Bone marrow aspirate smear. Brightfield microscopy, 40× oil immersion. Cropped around one cell — 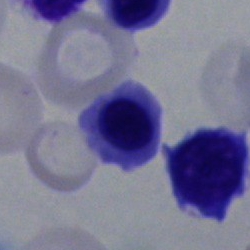
Cell type — nucleated red blood cell.